40× oil immersion · bone marrow aspirate smear.
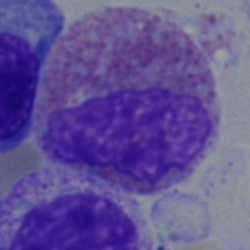 Classification = eosinophilic granulocyte.